250×250. Bone marrow smear. 40× objective, oil immersion: 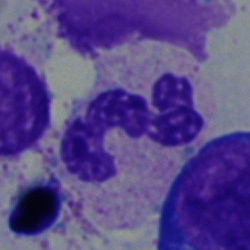
Morphological class = polymorphonuclear neutrophil.